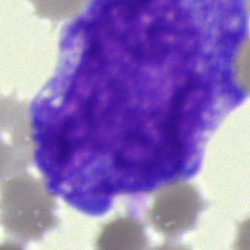 The classification is progranulocyte.